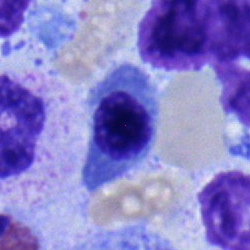
Impression → nucleated red cell.